Brightfield, 40× oil-immersion objective. Bone marrow smear.
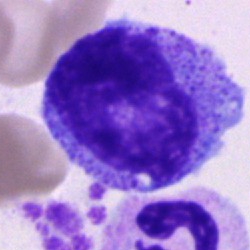 A promyelocyte.